Bone marrow aspirate smear:
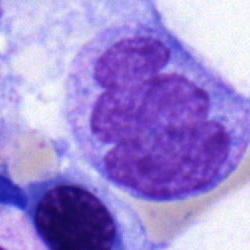

Specimen: bone marrow aspirate smear.
Cell: monocyte.
Lineage: myeloid.